Bone marrow aspirate smear:
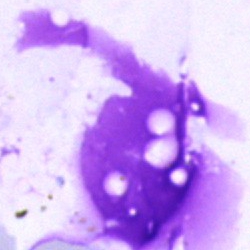 Morphology consistent with an artefact.